Bone marrow aspirate smear: 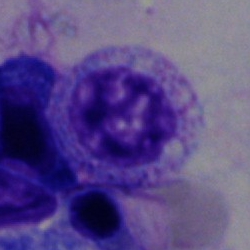

{"cell_type": "myelocyte", "lineage": "myeloid"}